Bone marrow aspirate smear
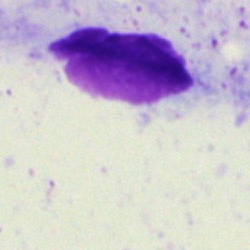

This is an artefact.